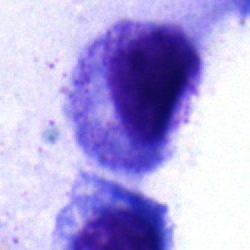Q: What cell is this?
A: This is a myelocyte.